Bone marrow smear:
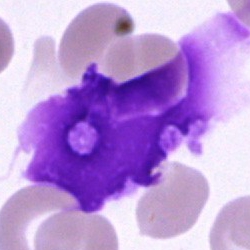 This is an artifact.